MGG-stained · bone marrow smear: 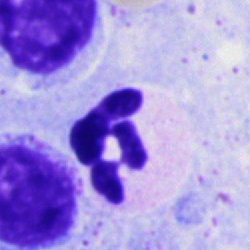 Classification: polymorphonuclear neutrophil.